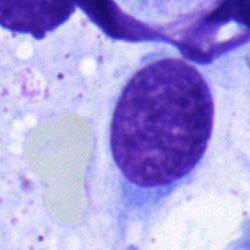

Q: What is the morphological classification of this cell?
A: It is a lymphocyte.